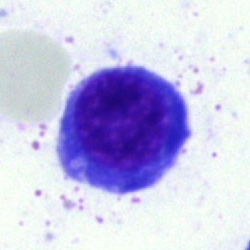

This is a nucleated red cell.